Bone marrow smear
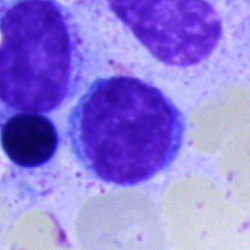

Q: What is shown here?
A: A lymphocyte.